Bone marrow aspirate smear · image size 250×250 — 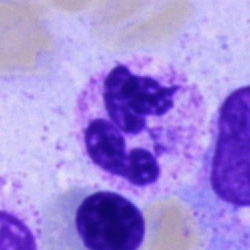

The morphological class is segmented neutrophil.